100× objective, oil immersion. Peripheral blood smear. Single-cell crop
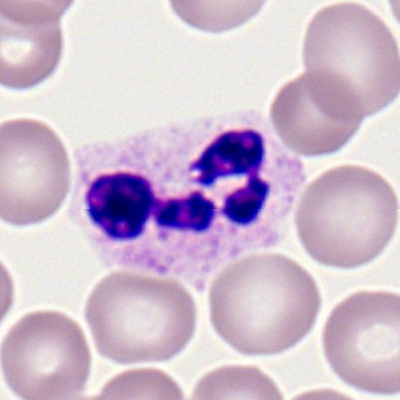 Cell type = neutrophil (segmented).